Peripheral blood film:
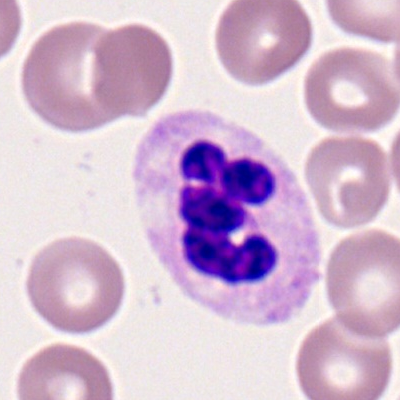

Impression → segmented neutrophil.